Bone marrow smear
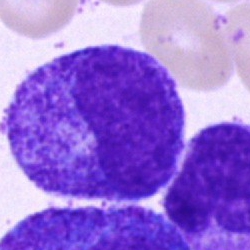The cell shown is a progranulocyte.